40× oil immersion. Bone marrow smear — 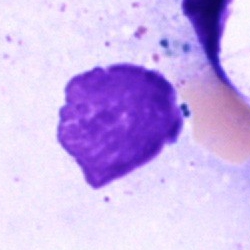Morphology → artifact.